Bone marrow aspirate smear; field centered on one cell:
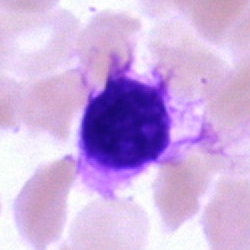Morphological class = artefact.